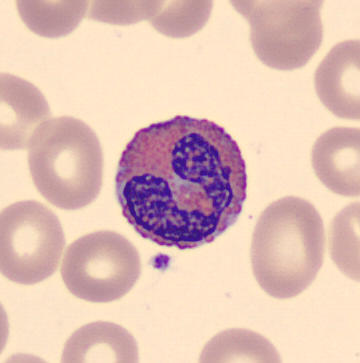Specimen: peripheral blood film.
Classification: eosinophilic granulocyte.
Lineage: myeloid.

Image size 360×363.